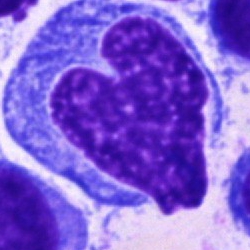 Specimen: bone marrow smear.
Morphological class: blast.